Brightfield, 40× oil-immersion objective. Bone marrow smear.
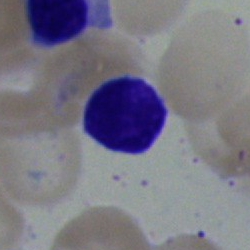
Lymphocyte.